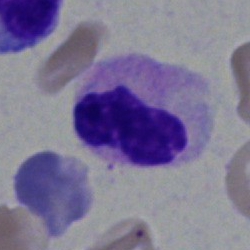 Specimen: bone marrow aspirate smear.
Morphological class: band neutrophil.